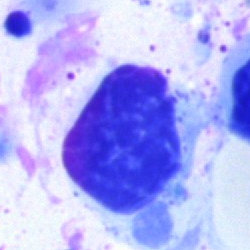An artifact.